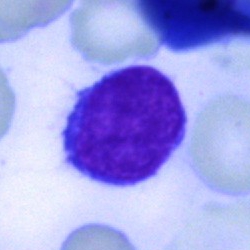The cell shown is a lymphocyte.